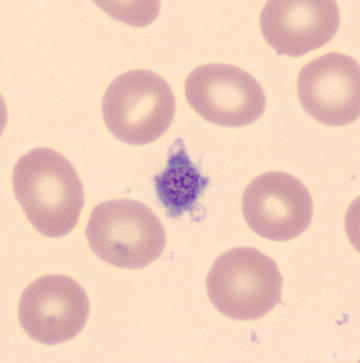Classification: thrombocyte.